Bone marrow aspirate smear. 250×250 px — 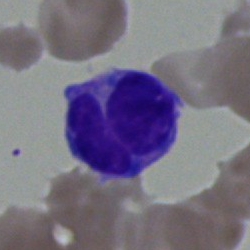Classification = blast.